Bone marrow smear
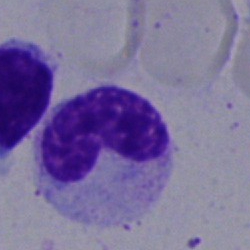 {"cell_type": "neutrophil (band)"}